Bone marrow smear. Pappenheim-stained. Image size 250×250
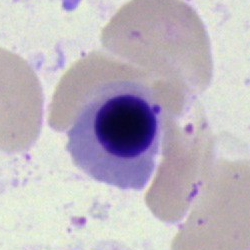Cell: nucleated red blood cell.